Bone marrow aspirate smear; single-cell crop.
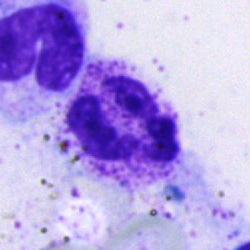

Q: What is the morphological classification of this cell?
A: A polymorphonuclear neutrophil.